Bone marrow aspirate smear
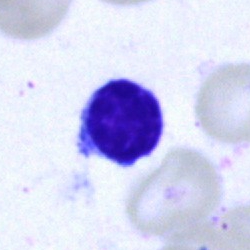 Morphology consistent with a lymphocyte.